40× oil immersion · bone marrow aspirate smear
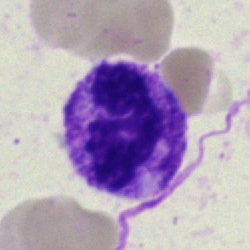 The cell shown is a neutrophil (segmented).